Bone marrow aspirate smear. MGG-stained — 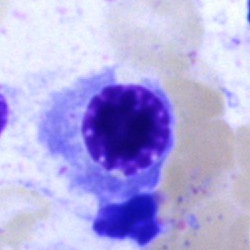 Morphology consistent with a nucleated red cell.